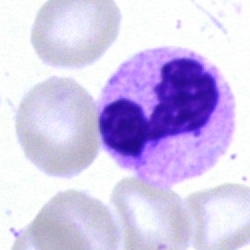The cell type is segmented neutrophil.